Bone marrow smear: 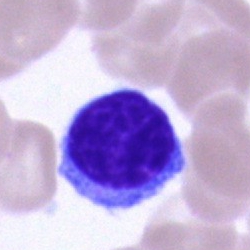
Q: Which cell type is shown here?
A: Lymphocyte.